Bone marrow aspirate smear: 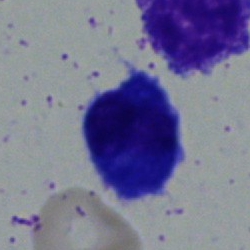 Q: What is shown here?
A: This is a plasma cell.